400×400 px · peripheral blood film:
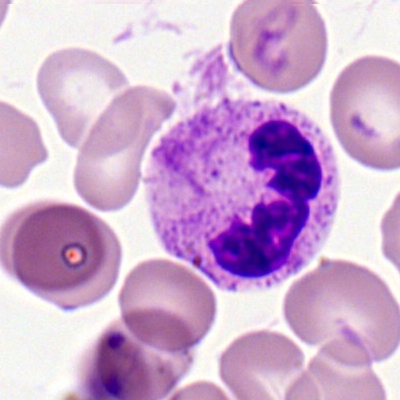 Cell type: neutrophil (segmented).